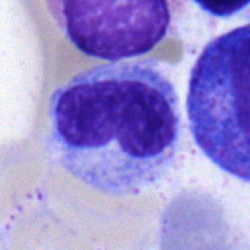 The morphological class is metamyelocyte.